Bone marrow aspirate smear:
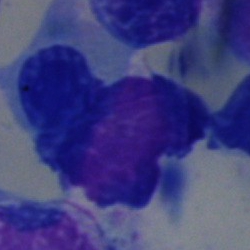
Cell at the center identified as an artefact.